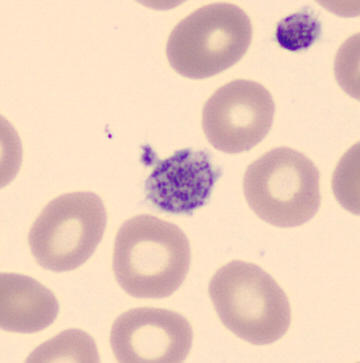{"cell_type": "platelet (thrombocyte)"}
Peripheral blood film.